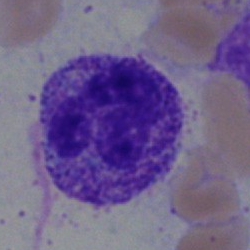
Q: What is shown here?
A: This is a segmented neutrophil.